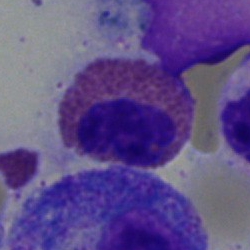Eosinophilic granulocyte.